MGG-stained. 360 by 363 pixels. Peripheral blood smear:
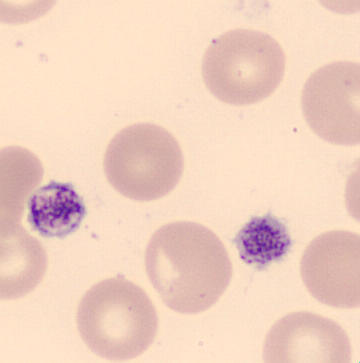Morphology → thrombocyte.